Bone marrow aspirate smear; brightfield microscopy, 40× oil immersion; 250×250 px: 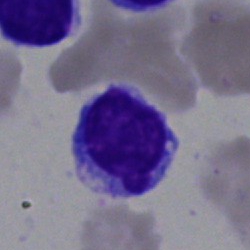

Cell type: lymphocyte.